Bone marrow smear
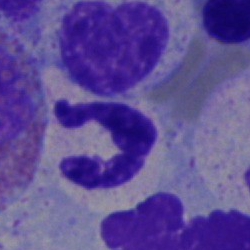
Cell at the center identified as a segmented neutrophil.